Bone marrow smear: 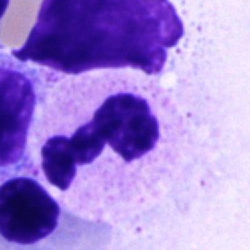
Morphology → polymorphonuclear neutrophil.